Bone marrow smear:
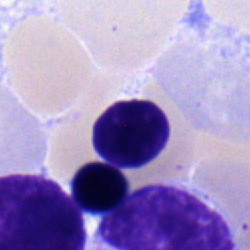

Morphological class = lymphocyte.